Bone marrow smear; May-Grünwald-Giemsa/Pappenheim stain — 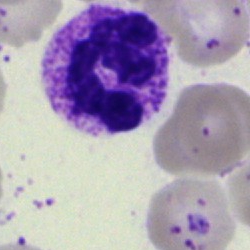Morphology — polymorphonuclear neutrophil.